Bone marrow aspirate smear; cell of interest centered in the field: 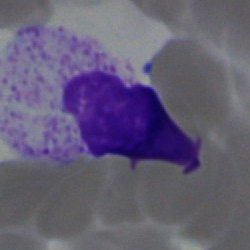
Q: What type of cell is this?
A: This is a myelocyte.